Bone marrow smear. May-Grünwald-Giemsa/Pappenheim stain. Brightfield microscopy, 40× oil immersion
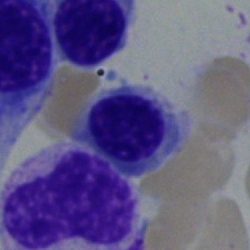

Q: Identify the cell.
A: Normoblast.